Bone marrow smear. May-Grünwald-Giemsa stain.
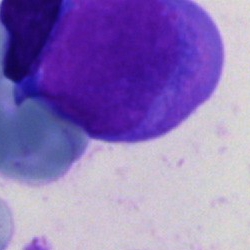
A blast cell.